Cropped around one cell; bone marrow aspirate smear — 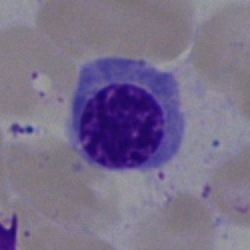Specimen: bone marrow aspirate smear.
Morphological class: nucleated red blood cell.